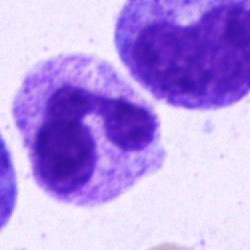
Cell type = polymorphonuclear neutrophil.